Brightfield microscopy, 40× oil immersion · May-Grünwald-Giemsa stain · bone marrow aspirate smear.
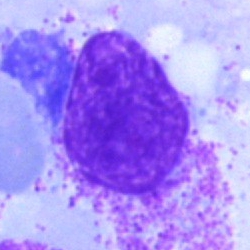 Classification: artifact.